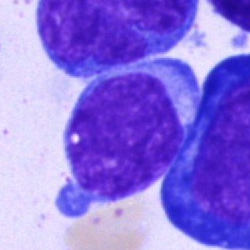

Morphology → lymphocyte.